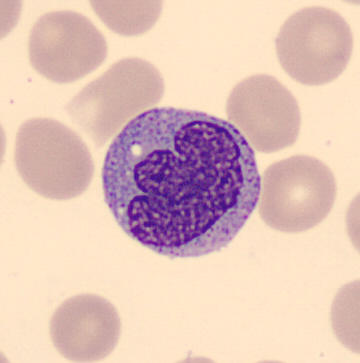 Classification: monocyte. Preparation: Automated cell imaging (CellaVision DM96). Peripheral blood film.